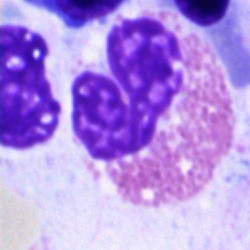 Showing an eosinophilic granulocyte.